Bone marrow aspirate smear — 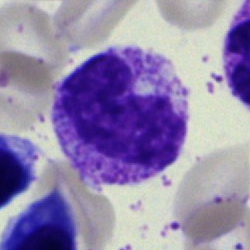

Q: What is shown here?
A: Neutrophil (band).